Brightfield, 40× oil-immersion objective; bone marrow smear; field centered on one cell — 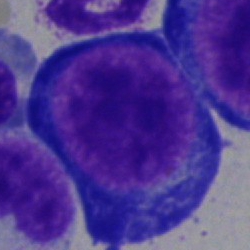{"cell_type": "pronormoblast", "lineage": "erythroid"}